Bone marrow aspirate smear
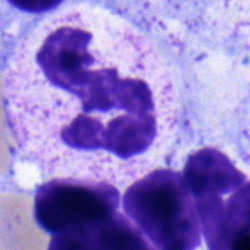

Q: Which cell type is shown here?
A: It is a polymorphonuclear neutrophil.